40× objective, oil immersion. Bone marrow aspirate smear.
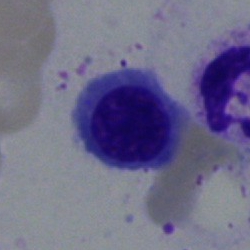
The cell shown is a normoblast.